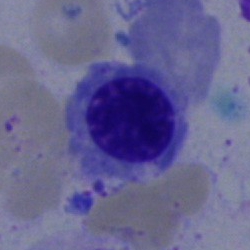 Specimen: bone marrow smear.
Cell: nucleated red blood cell.
Lineage: erythroid.